Bone marrow smear:
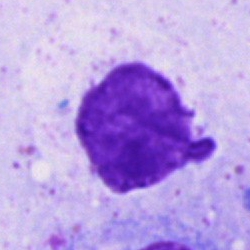 Morphological class — artefact.